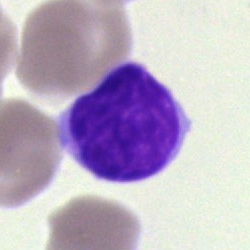
This is a lymphocyte.